Bone marrow smear — 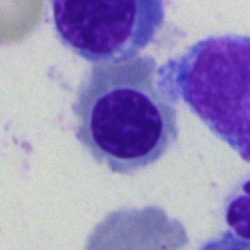

Morphological class: nucleated red cell.